Bone marrow aspirate smear: 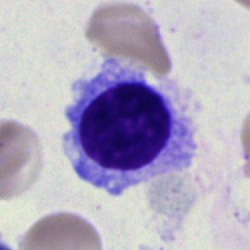Classification = erythroblast.